Bone marrow smear · brightfield, 40× oil-immersion objective — 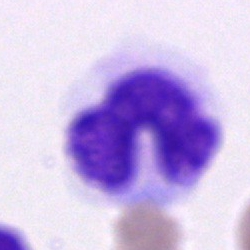 Cell = band neutrophil.